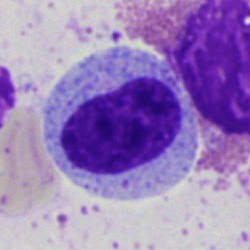

Myelocyte.